Bone marrow smear: 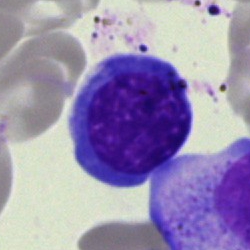 Morphological class — normoblast.